Bone marrow smear: 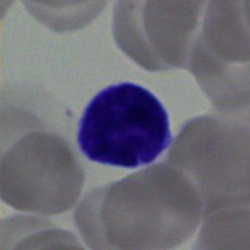

Showing a lymphocyte.